Field centered on one cell · bone marrow smear · 40× objective, oil immersion
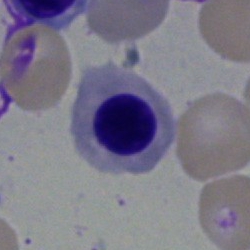Cell type — normoblast.